Bone marrow smear; 250×250; brightfield microscopy, 40× oil immersion: 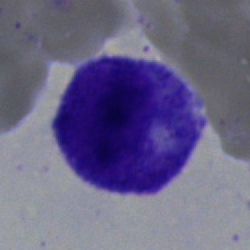Morphology — progranulocyte.